Bone marrow aspirate smear — 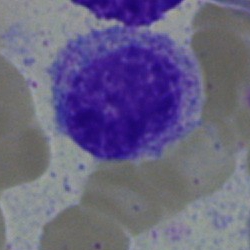Classification — myelocyte.